Pappenheim-stained. Bone marrow aspirate smear. Cell of interest centered in the field.
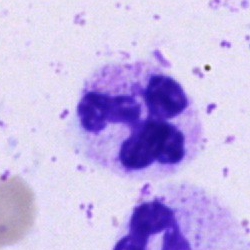
Specimen: bone marrow smear.
Cell: polymorphonuclear neutrophil.
Lineage: myeloid.